Bone marrow smear.
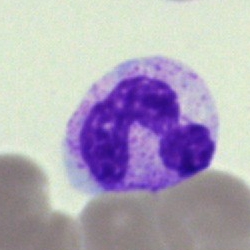 Specimen: bone marrow smear.
Classification: polymorphonuclear neutrophil.